Bone marrow smear · field centered on one cell · brightfield, 40× oil-immersion objective — 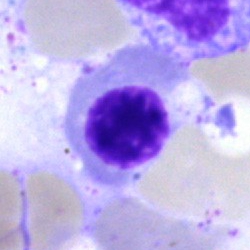

Cell type — nucleated red blood cell.